Bone marrow aspirate smear · Pappenheim-stained: 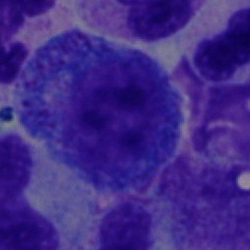Specimen: bone marrow smear.
Morphological class: promyelocyte.
Lineage: myeloid.